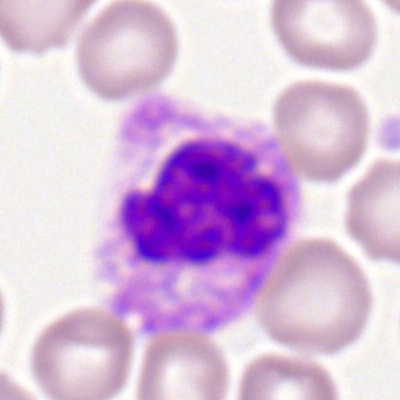

A polymorphonuclear neutrophil.